Cell of interest centered in the field. Bone marrow smear. 40× objective, oil immersion:
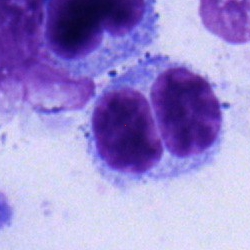 Cell at the center identified as a lymphocyte.